250×250 · bone marrow aspirate smear — 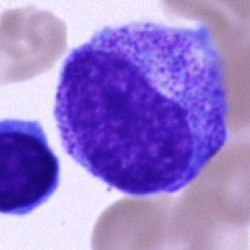

Morphological class — progranulocyte.